40× objective, oil immersion. Bone marrow aspirate smear. Cell of interest centered in the field:
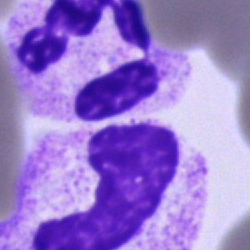

Specimen: bone marrow smear.
Cell: polymorphonuclear neutrophil.